Brightfield microscopy, 40× oil immersion · bone marrow smear.
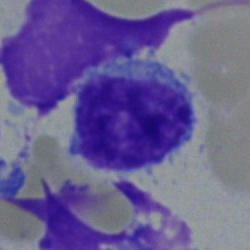

This is a lymphocyte.